Single-cell crop · bone marrow aspirate smear: 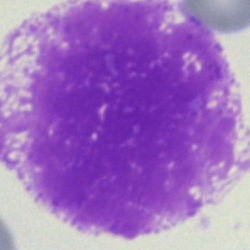
The cell shown is an artefact.